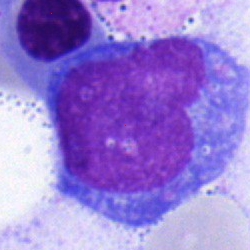Blast.